Brightfield, 40× oil-immersion objective. Bone marrow smear. MGG-stained.
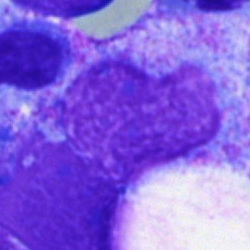Morphology → artefact.